Bone marrow smear · field centered on one cell · brightfield, 40× oil-immersion objective
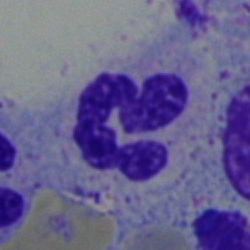Cell — neutrophil (segmented).